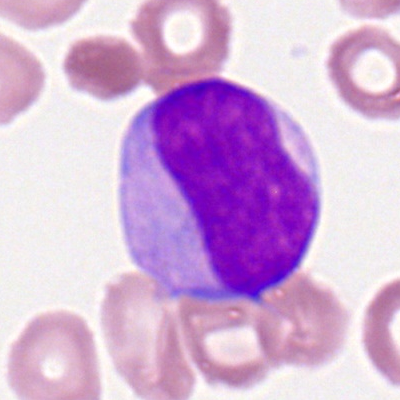
Showing a myeloblast.